Bone marrow smear
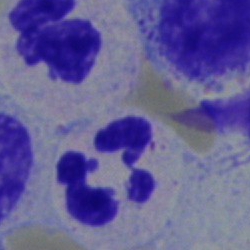
Cell at the center identified as a polymorphonuclear neutrophil.